Bone marrow smear: 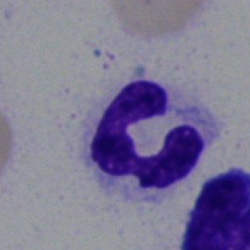

Specimen: bone marrow smear.
Morphological class: segmented neutrophil.
Lineage: myeloid.